Bone marrow smear.
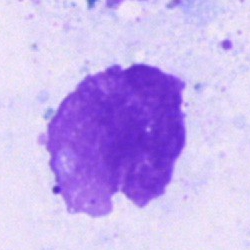

Artefact.